Bone marrow smear · single-cell crop.
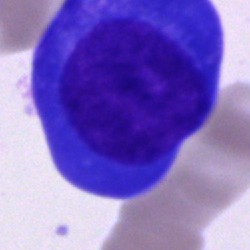Impression → plasma cell.